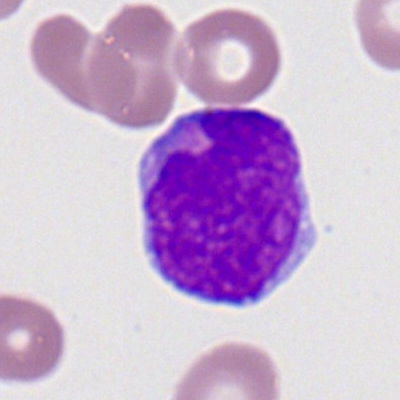

This is a myeloid blast.